Bone marrow smear
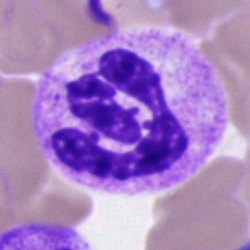{"cell_type": "segmented neutrophil", "lineage": "myeloid"}